Bone marrow aspirate smear — 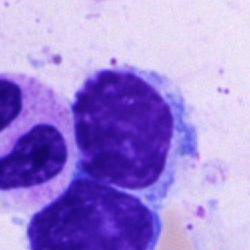
Impression → lymphocyte.